Bone marrow smear · 250×250 — 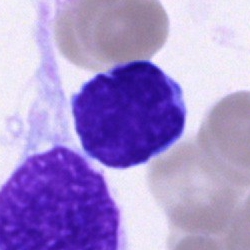

Cell — lymphocyte.